May-Grünwald-Giemsa stain; bone marrow aspirate smear
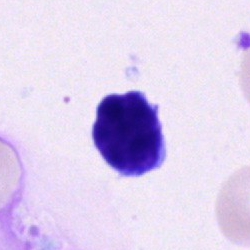 The cell is lymphocyte.